Bone marrow smear — 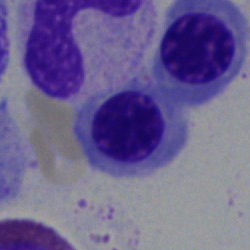 Impression — erythroblast.